Bone marrow aspirate smear — 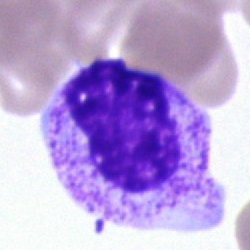Cell at the center identified as a band neutrophil.